Cropped around one cell. Bone marrow aspirate smear:
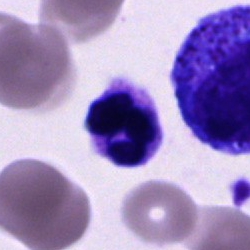

Morphology consistent with a segmented neutrophil.